Single-cell crop; 40× objective, oil immersion; bone marrow smear:
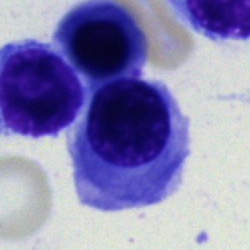 {"cell_type": "normoblast", "lineage": "erythroid"}